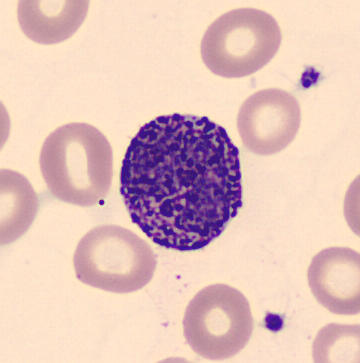
Q: Identify the cell.
A: It is a basophil.